Bone marrow aspirate smear
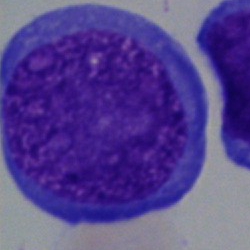This is a nucleated red blood cell.